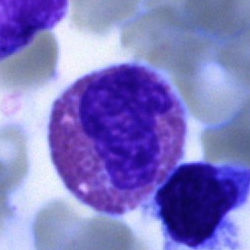This is an eosinophil.